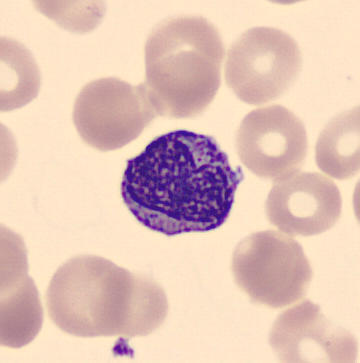Peripheral blood smear · cropped around one cell.
Metamyelocyte.